Peripheral blood smear
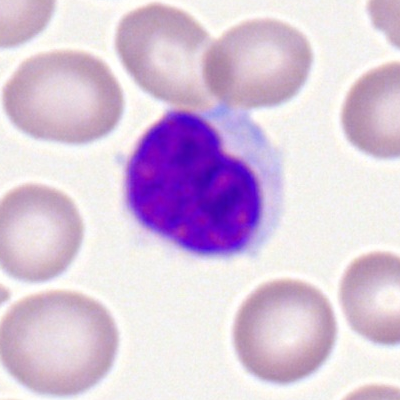The morphological class is lymphocyte.